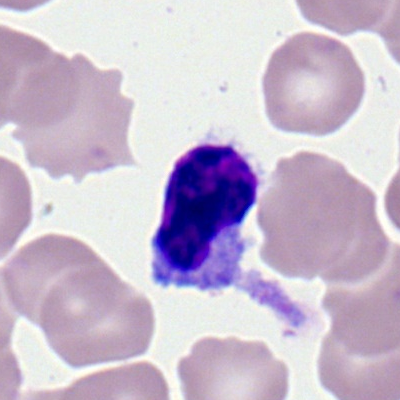
Showing a lymphocyte.